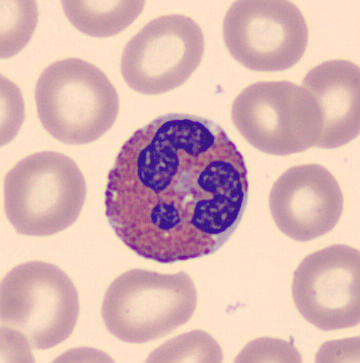
Acquisition: CellaVision DM96.

Specimen: peripheral blood smear.
Classification: eosinophilic granulocyte.
Lineage: myeloid.